Bone marrow aspirate smear.
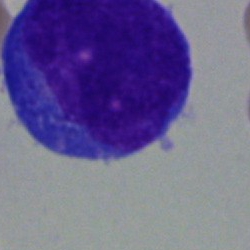
A blast.